Bone marrow smear:
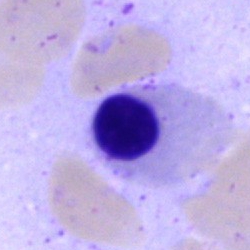

Cell: normoblast.